Bone marrow smear.
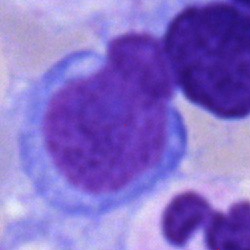Specimen: bone marrow aspirate smear.
Cell type: lymphocyte.